May-Grünwald-Giemsa/Pappenheim stain · 40× oil immersion · bone marrow smear: 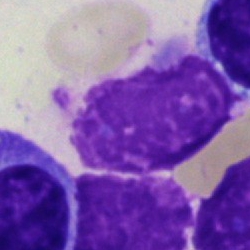
Cell: artefact.